MGG-stained; bone marrow aspirate smear; brightfield microscopy, 40× oil immersion — 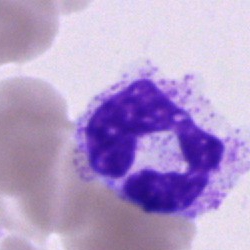 This is a neutrophil (segmented).